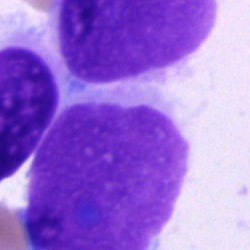Morphology — artefact.